Bone marrow smear: 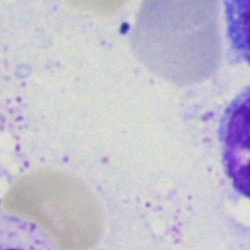 Morphology consistent with an artifact.